Bone marrow aspirate smear · 250×250 · Pappenheim-stained: 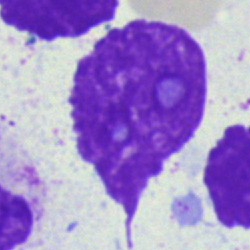
Impression — artifact.